Romanowsky-type stain; peripheral blood smear
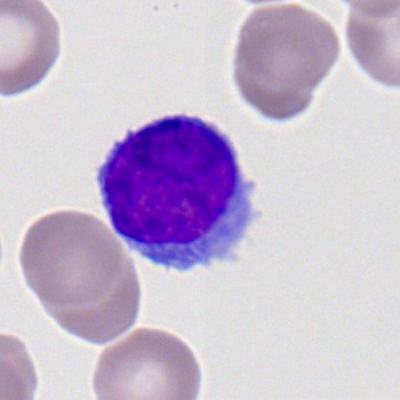 Morphology → lymphocyte.